250×250. Bone marrow smear:
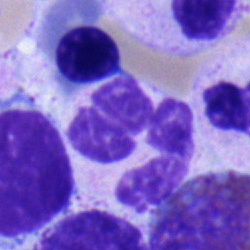

Segmented neutrophil.